Bone marrow aspirate smear:
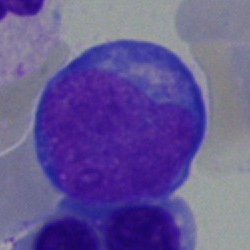Classification = blast cell.